Peripheral blood smear.
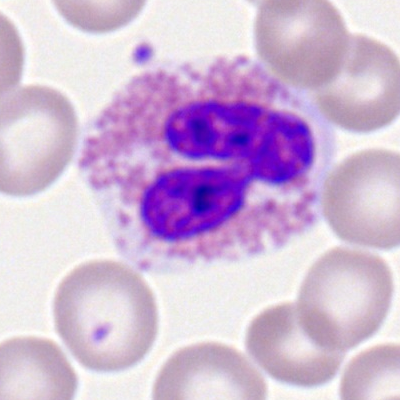
Specimen: peripheral blood smear.
Cell: eosinophilic granulocyte.
Lineage: myeloid.